250 by 250 pixels · bone marrow aspirate smear:
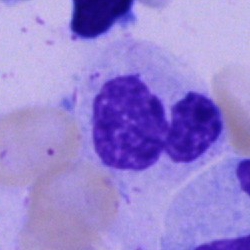
The classification is neutrophil (segmented).